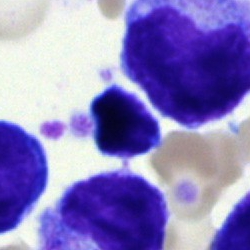
Impression → lymphocyte.